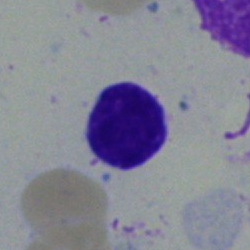

Morphological class — lymphocyte.